Bone marrow smear
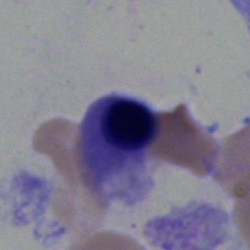 Q: Which cell type is shown here?
A: An erythroblast.